Bone marrow smear.
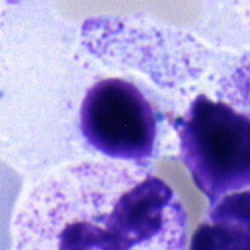Classification: lymphocyte.